Peripheral blood smear. Romanowsky-stained:
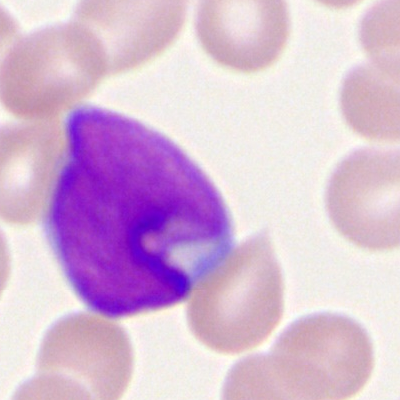Impression → myeloblast.